MGG-stained. Brightfield microscopy, 40× oil immersion. Bone marrow smear:
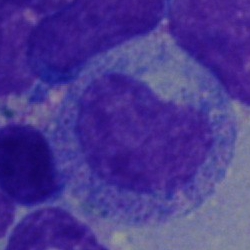This is a myelocyte.